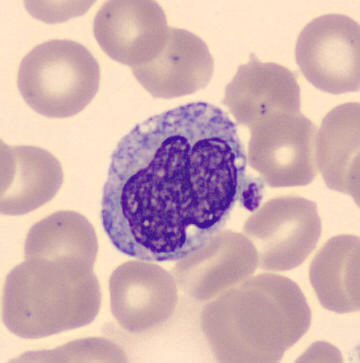

Acquisition: Peripheral blood smear; 360 by 363 pixels.
Cell type — monocyte.